Cropped around one cell · bone marrow aspirate smear
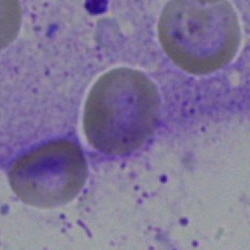 Q: What is shown here?
A: An artefact.